Bone marrow aspirate smear — 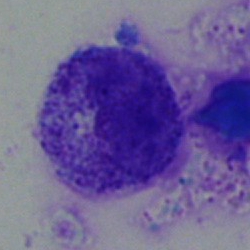 Morphology consistent with a progranulocyte.